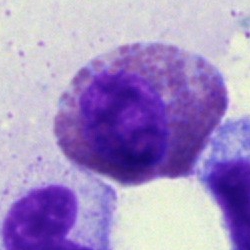 Specimen: bone marrow aspirate smear.
Morphological class: eosinophil.
Lineage: myeloid.